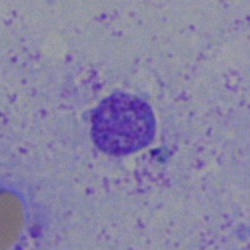 Morphology — artifact.